Bone marrow smear · brightfield microscopy, 40× oil immersion
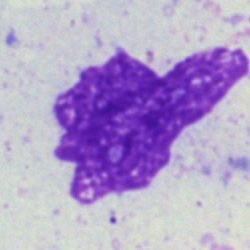Q: What is shown here?
A: It is an artefact.